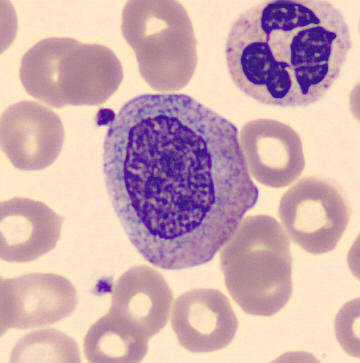

A progranulocyte. Image: Peripheral blood smear; automated cell imaging (CellaVision DM96); cell of interest centered in the field.